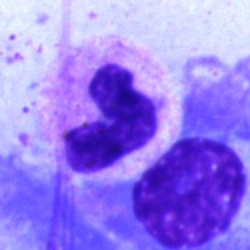The cell shown is a neutrophil (band).